Bone marrow aspirate smear
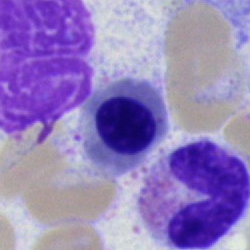 Showing an erythroblast.